Bone marrow aspirate smear
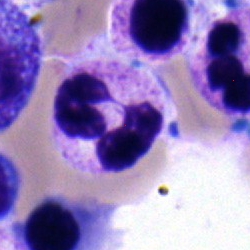

Q: What cell is this?
A: A neutrophil (segmented).